Bone marrow aspirate smear — 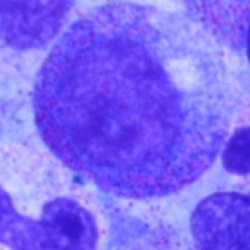Impression → progranulocyte.